Bone marrow smear: 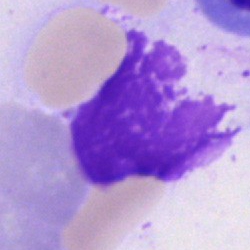 The classification is artefact.